Bone marrow aspirate smear
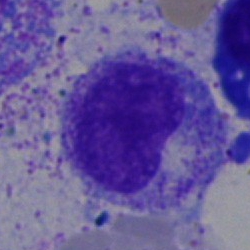
Q: What is the morphological classification of this cell?
A: This is a metamyelocyte.